Single-cell crop · brightfield microscopy, 40× oil immersion · bone marrow aspirate smear:
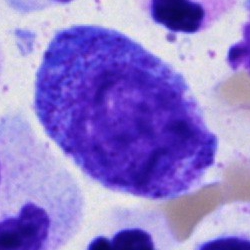
Cell = promyelocyte.